Bone marrow aspirate smear
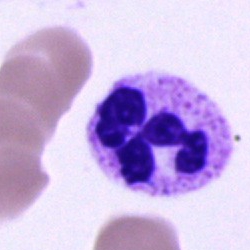 Q: What is the morphological classification of this cell?
A: It is a polymorphonuclear neutrophil.